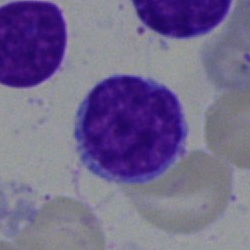Impression → lymphocyte.